Bone marrow smear. 250 by 250 pixels. May-Grünwald-Giemsa/Pappenheim stain
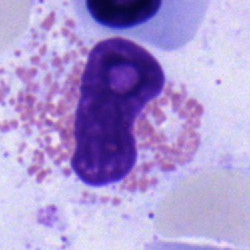

This is an eosinophilic granulocyte.